Bone marrow smear.
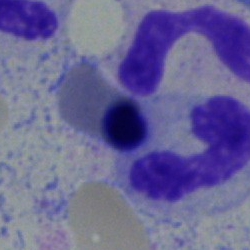 Impression — nucleated red cell.